Bone marrow smear: 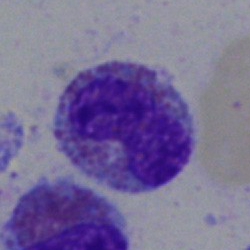 An eosinophilic granulocyte.